Cropped around one cell. Bone marrow smear — 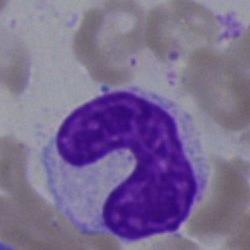Q: What is the morphological classification of this cell?
A: It is a band neutrophil.